Bone marrow aspirate smear
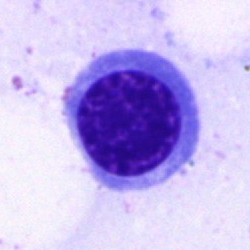

Cell at the center identified as an erythroblast.